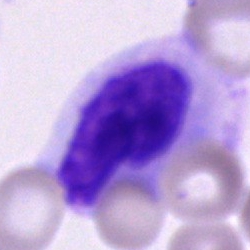
This is an unidentifiable cell.